Cell of interest centered in the field. Bone marrow smear. 40× objective, oil immersion — 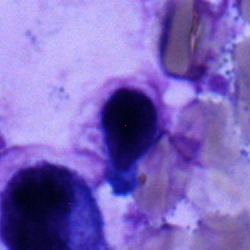Showing a lymphocyte.